Bone marrow smear — 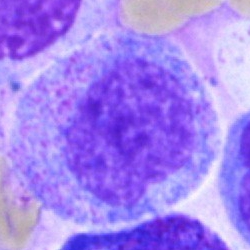
Progranulocyte.